Image size 250×250 · bone marrow smear.
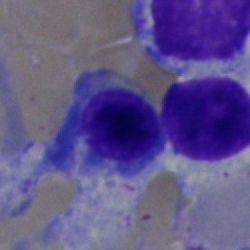 Showing a nucleated red blood cell.